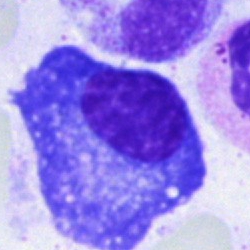

Cell type — plasma cell.